Bone marrow aspirate smear.
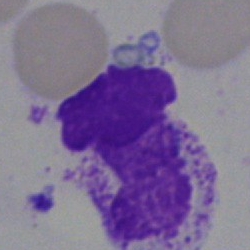
The classification is artifact.